Bone marrow smear.
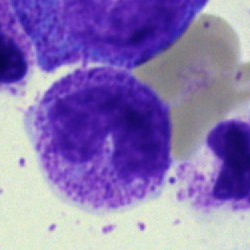

The morphological class is stab cell.